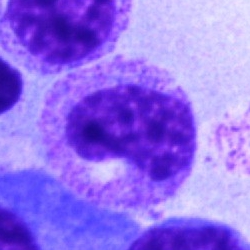

Morphology — metamyelocyte.